May-Grünwald-Giemsa stain; bone marrow aspirate smear; cell of interest centered in the field:
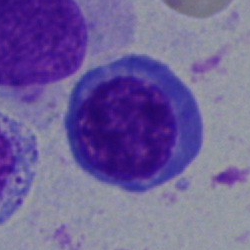

Q: What is the morphological classification of this cell?
A: Erythroblast.